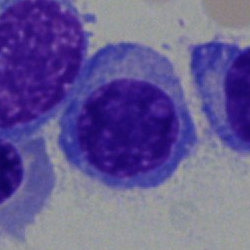 Q: What is the morphological classification of this cell?
A: A plasma cell.